Brightfield, 40× oil-immersion objective; May-Grünwald-Giemsa stain; bone marrow aspirate smear: 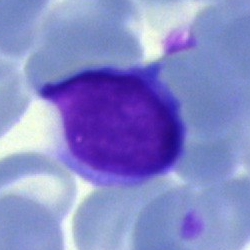

Showing a lymphocyte.